Bone marrow smear — 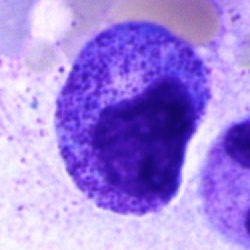 Cell at the center identified as a progranulocyte.